Bone marrow smear:
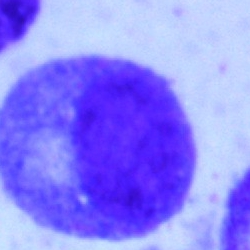
Progranulocyte.